Bone marrow smear
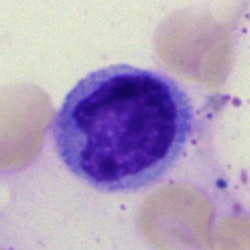
The cell shown is a lymphocyte.